Bone marrow aspirate smear.
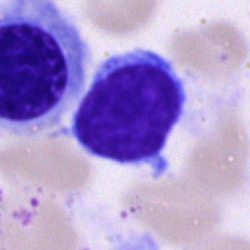

Morphology consistent with a lymphocyte.